Bone marrow aspirate smear: 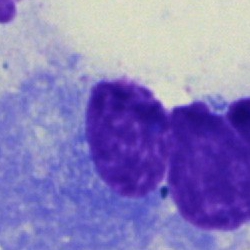 Cell type — plasma cell.